Bone marrow aspirate smear; brightfield microscopy, 40× oil immersion
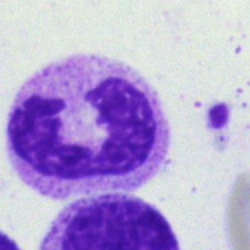
The morphological class is neutrophil (segmented).